Bone marrow smear
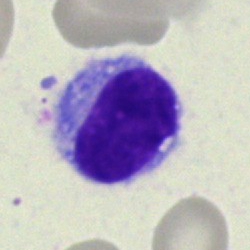 Q: What is the morphological classification of this cell?
A: Hairy cell.